Bone marrow aspirate smear · 250×250 px · cell of interest centered in the field
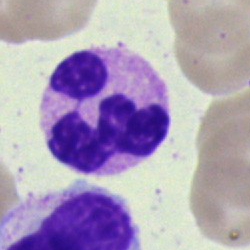
Morphology — neutrophil (segmented).